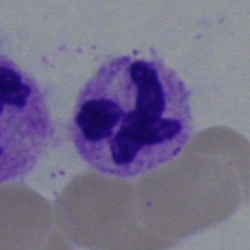{"cell_type": "segmented neutrophil", "lineage": "myeloid"}